Bone marrow smear:
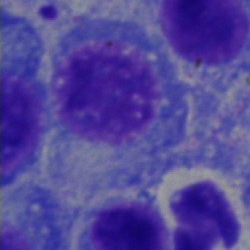 Plasma cell.